Bone marrow smear; cell of interest centered in the field: 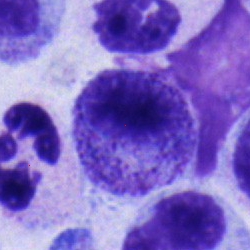
This is a progranulocyte.